Bone marrow smear · 250 by 250 pixels.
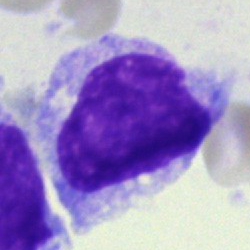
Cell at the center identified as a monocyte.